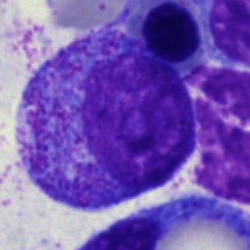

Cell at the center identified as a progranulocyte.